Bone marrow smear
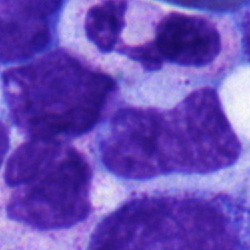 The cell shown is a segmented neutrophil.